250×250 px. Bone marrow aspirate smear.
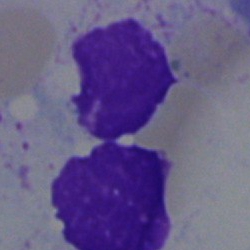Morphology consistent with an artifact.